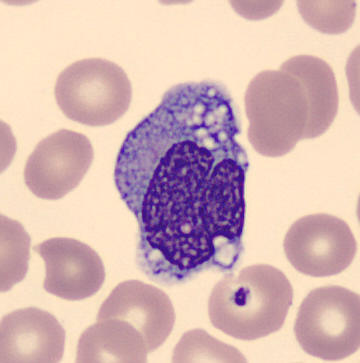

Peripheral blood smear showing a monocyte.